Peripheral blood smear: 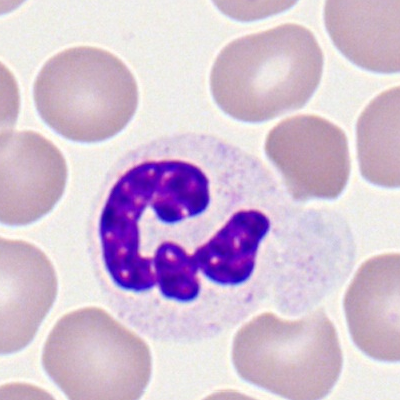Specimen: peripheral blood smear.
Cell: segmented neutrophil.